Bone marrow aspirate smear:
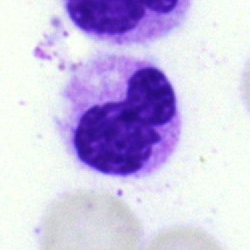

The morphological class is neutrophil (band).